Peripheral blood smear. 400 by 400 pixels. Cropped around one cell — 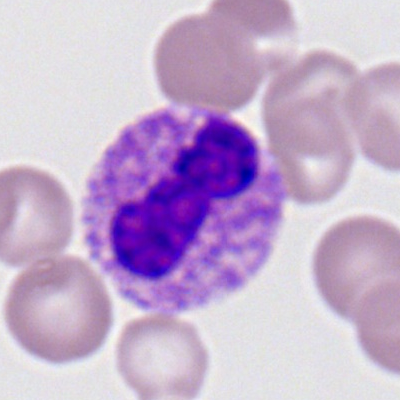 Morphology consistent with a band-form neutrophil.